Peripheral blood smear: 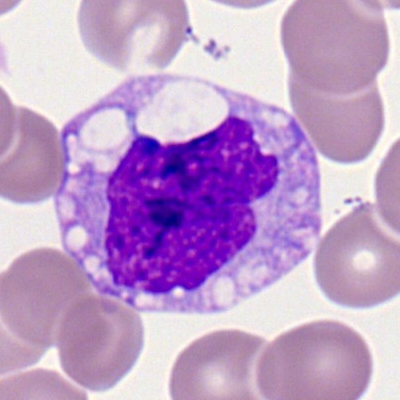 {"cell_type": "monocyte"}